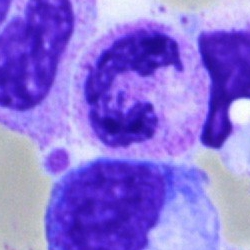
Cell = polymorphonuclear neutrophil.